Bone marrow aspirate smear. MGG-stained. Cropped around one cell — 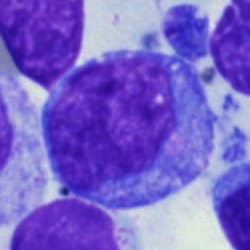 This is a blast.